Bone marrow smear
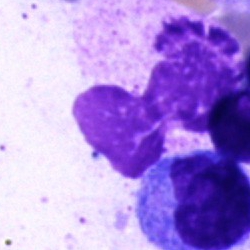
Morphological class = artifact.